Bone marrow aspirate smear
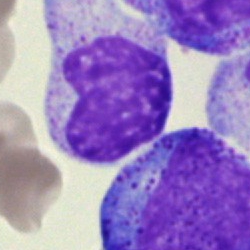 Q: Which cell type is shown here?
A: Metamyelocyte.